Bone marrow aspirate smear. 250×250 px. 40× oil immersion — 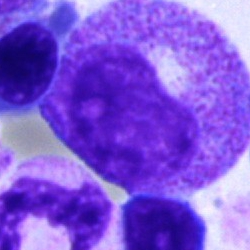 This is a metamyelocyte.